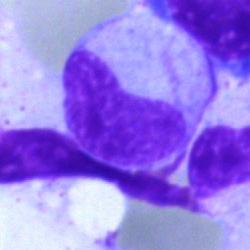
Stab cell.